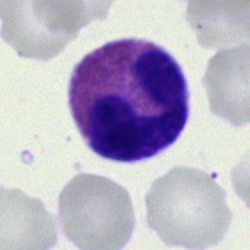

An eosinophil.